40× oil immersion. May-Grünwald-Giemsa stain. Bone marrow smear — 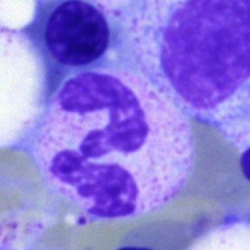

Classification = polymorphonuclear neutrophil.